Bone marrow smear. Cropped around one cell. Brightfield microscopy, 40× oil immersion.
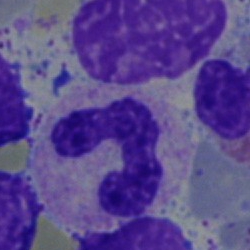
The cell shown is a neutrophil (segmented).